Bone marrow smear — 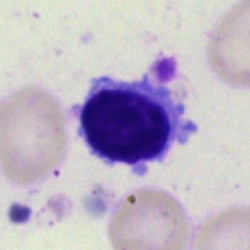 Morphology consistent with a lymphocyte.